Bone marrow aspirate smear.
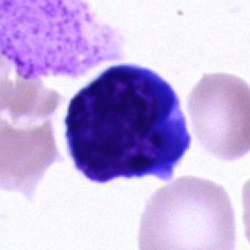
Classification: unidentifiable cell.